Peripheral blood film — 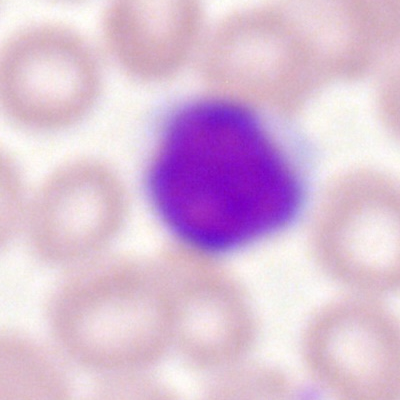

Specimen: peripheral blood smear.
Classification: lymphocyte.
Lineage: lymphoid.